Cropped around one cell · peripheral blood smear:
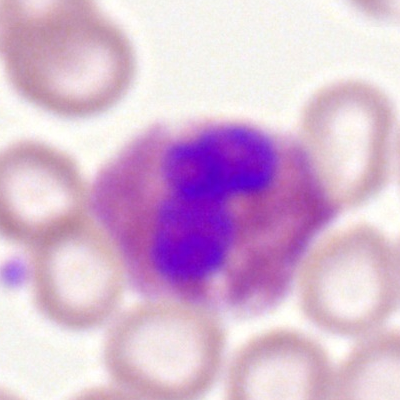
Cell at the center identified as an eosinophil.